Cropped around one cell · bone marrow aspirate smear — 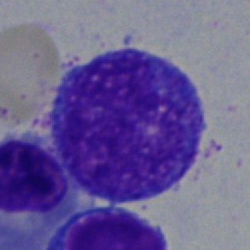
Q: Which cell type is shown here?
A: A promyelocyte.